Bone marrow smear: 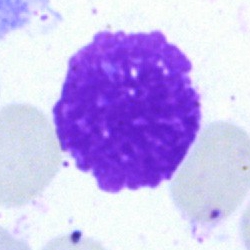 Morphology consistent with an artifact.